Bone marrow aspirate smear.
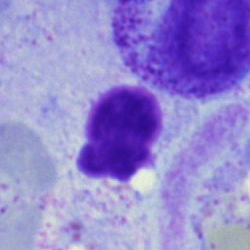 The cell type is unidentifiable cell.